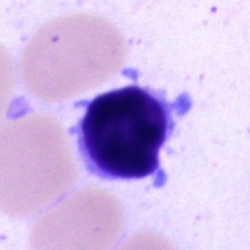
Specimen: bone marrow smear.
Classification: lymphocyte.
Lineage: lymphoid.